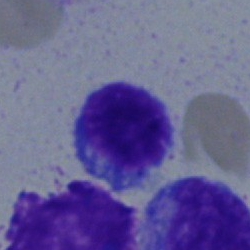

Classification = lymphocyte.